Bone marrow smear:
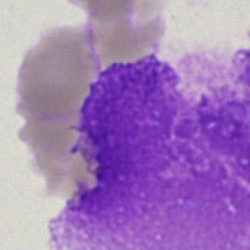
Cell at the center identified as an artifact.